Bone marrow smear:
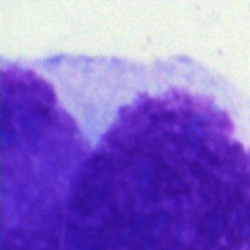 Q: What is shown here?
A: It is an artefact.